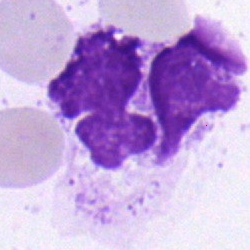

Single-cell crop from a bone marrow smear: polymorphonuclear neutrophil.